Bone marrow smear; 250×250 px — 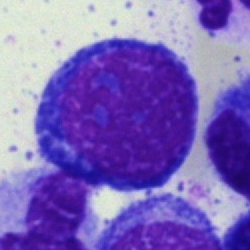 Impression → proerythroblast.